Bone marrow aspirate smear: 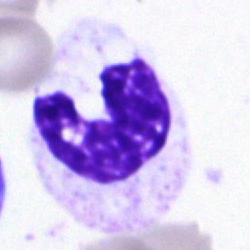 Q: What is the morphological classification of this cell?
A: It is a neutrophil (segmented).